Single-cell crop · bone marrow smear:
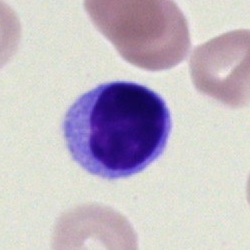 Morphology → lymphocyte.